Bone marrow aspirate smear:
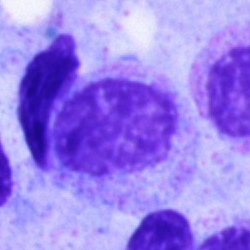 The classification is myelocyte.